Bone marrow aspirate smear; brightfield microscopy, 40× oil immersion; MGG-stained — 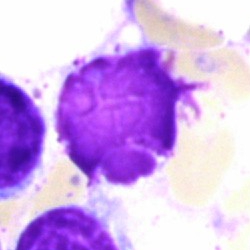

Artefact.